Bone marrow aspirate smear.
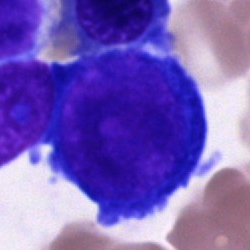

Cell type = proerythroblast.